Bone marrow aspirate smear — 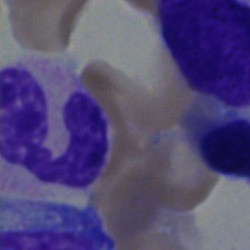
Cell type = neutrophil (segmented).